Bone marrow smear: 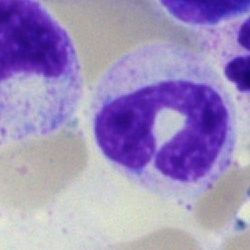 Classification: stab cell.